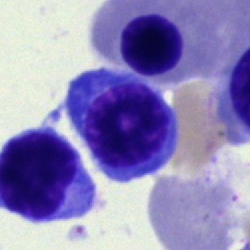

An erythroblast on a bone marrow smear.